Bone marrow smear.
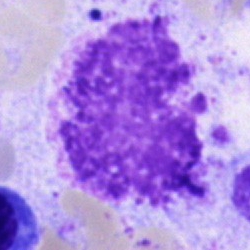 This is an artefact.